Bone marrow aspirate smear: 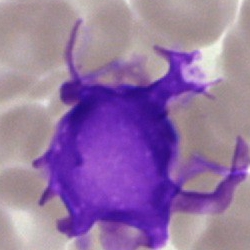
Q: What is shown here?
A: Artefact.